Bone marrow smear:
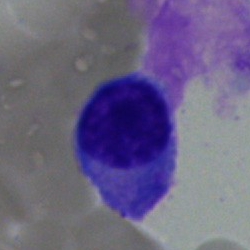Classification — plasma cell.